Bone marrow smear: 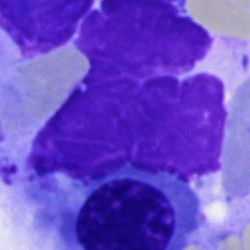 Q: What is shown here?
A: This is an artifact.